Bone marrow smear · image size 250×250 — 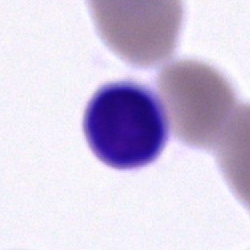

Morphology — unidentifiable cell.